Bone marrow smear: 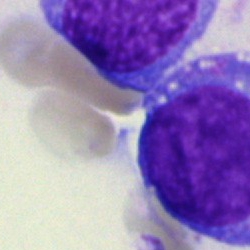 Specimen: bone marrow smear.
Cell: blast cell.